Bone marrow aspirate smear. MGG-stained. 250×250 — 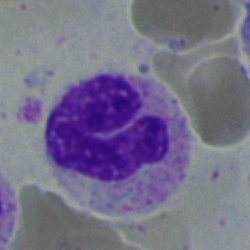
Specimen: bone marrow aspirate smear.
Morphological class: band-form neutrophil.
Lineage: myeloid.